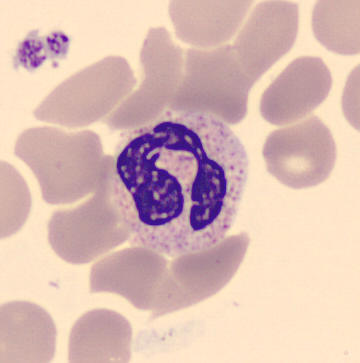
Showing a polymorphonuclear neutrophil.

Image: Peripheral blood film.